Peripheral blood film:
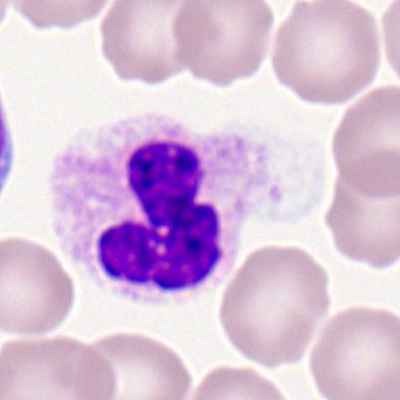
Cell = polymorphonuclear neutrophil.